Bone marrow aspirate smear.
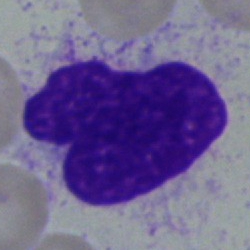 Cell at the center identified as an artifact.